Bone marrow smear; 250 by 250 pixels:
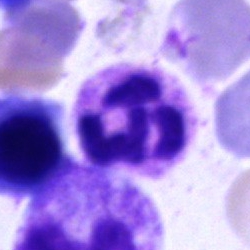
A neutrophil (segmented).